Bone marrow smear · 40× objective, oil immersion:
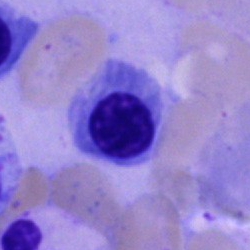

A nucleated red blood cell.